Bone marrow smear
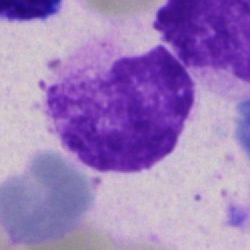{"cell_type": "artefact"}